Bone marrow smear:
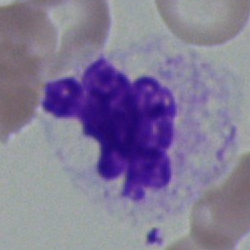

This is a polymorphonuclear neutrophil.